Image size 250×250; bone marrow smear — 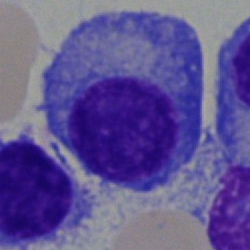Morphology consistent with a plasma cell.